250×250. Bone marrow aspirate smear. Brightfield, 40× oil-immersion objective:
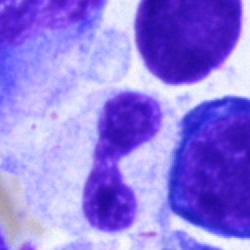 {"cell_type": "polymorphonuclear neutrophil", "lineage": "myeloid"}